Image size 250×250 · single-cell crop · bone marrow aspirate smear
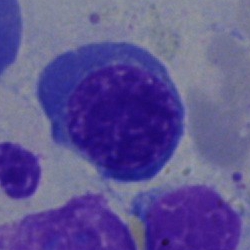 This is an erythroblast.